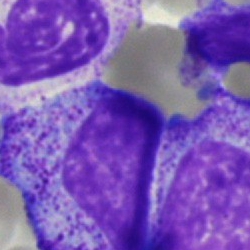Specimen: bone marrow aspirate smear.
Morphological class: myelocyte.